Bone marrow smear:
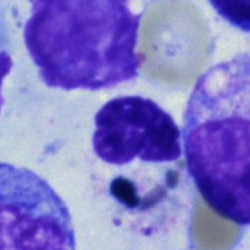
Artifact.